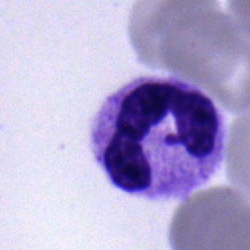 Cell type: neutrophil (segmented).